Bone marrow aspirate smear.
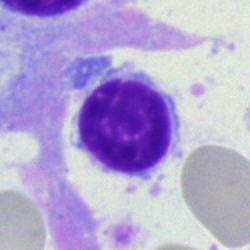
Cell at the center identified as a lymphocyte.